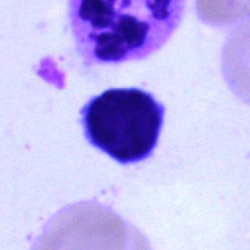
Q: What is shown here?
A: Lymphocyte.